Bone marrow smear:
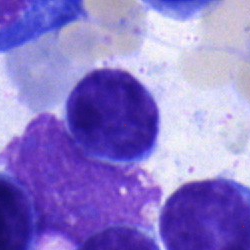
Specimen: bone marrow aspirate smear.
Classification: lymphocyte.
Lineage: lymphoid.